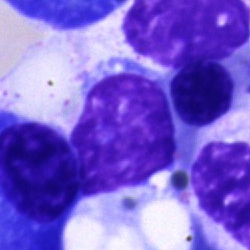

Classification: unidentifiable cell.